Field centered on one cell · brightfield microscopy, 40× oil immersion · bone marrow smear.
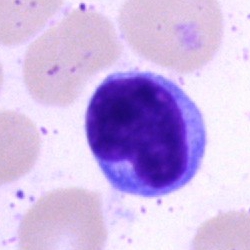 Specimen: bone marrow smear.
Cell: lymphocyte.
Lineage: lymphoid.